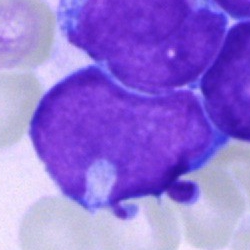

Showing a blast cell.